Bone marrow aspirate smear · single-cell crop — 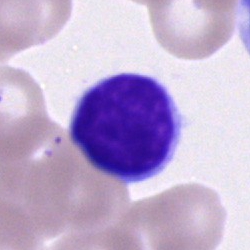

Specimen: bone marrow smear.
Cell type: lymphocyte.